Bone marrow aspirate smear: 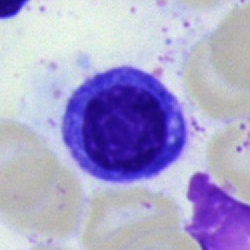

Specimen: bone marrow aspirate smear.
Morphological class: nucleated red cell.
Lineage: erythroid.